Peripheral blood smear: 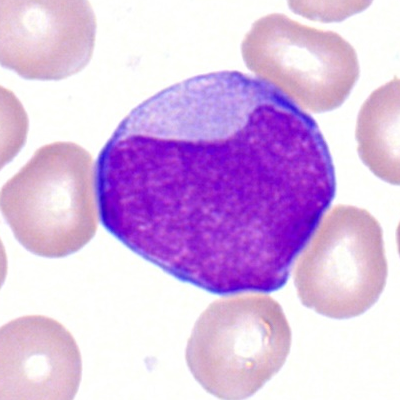This is a myeloblast.